Image size 250×250. Bone marrow smear. Cell of interest centered in the field:
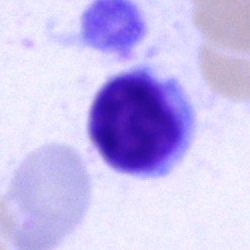

Classification — lymphocyte.